Bone marrow aspirate smear: 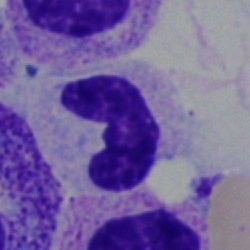

Cell type: stab cell.